Bone marrow aspirate smear — 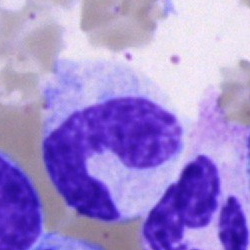
Stab cell.